Peripheral blood film: 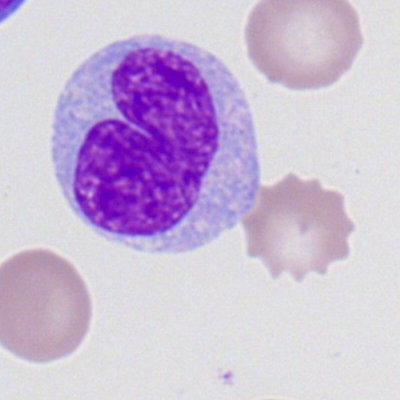
A monocyte.